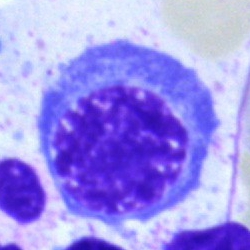

Single-cell crop from a bone marrow smear: erythroblast.